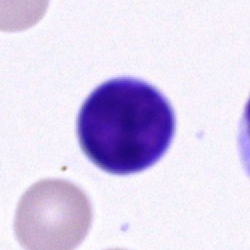

Cell = lymphocyte.